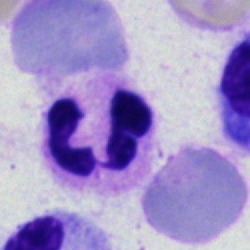Polymorphonuclear neutrophil.